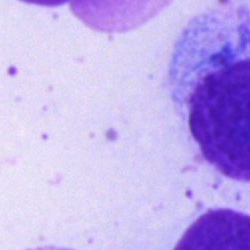 Showing an artifact.